Bone marrow smear. 250 by 250 pixels — 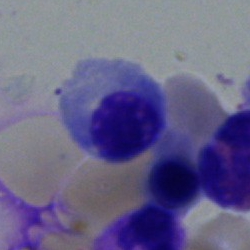Specimen: bone marrow aspirate smear.
Cell type: erythroblast.
Lineage: erythroid.